Cell of interest centered in the field · peripheral blood smear:
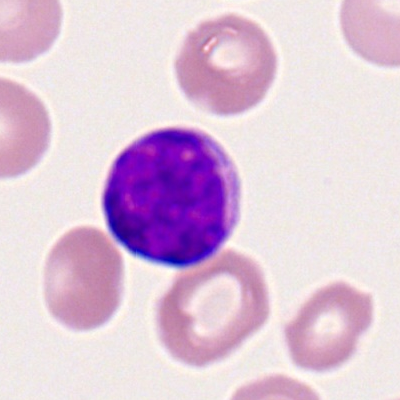Q: What is shown here?
A: This is a lymphocyte.